Bone marrow aspirate smear; 250 by 250 pixels; single-cell crop:
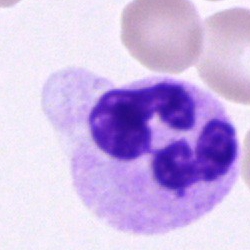

Morphological class: segmented neutrophil.